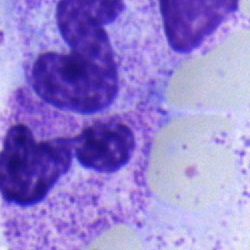 Bone marrow aspirate smear, cell at the center — polymorphonuclear neutrophil.